Peripheral blood smear.
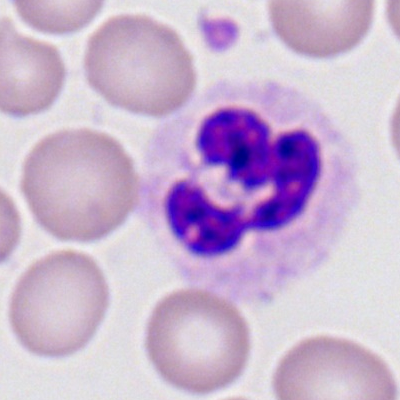

{"cell_type": "polymorphonuclear neutrophil"}